MGG-stained · bone marrow aspirate smear
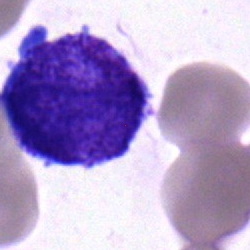The cell is blast.